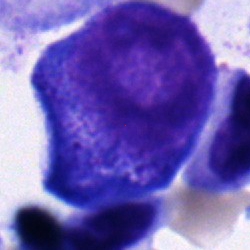
Progranulocyte.